MGG-stained · cropped around one cell · bone marrow smear: 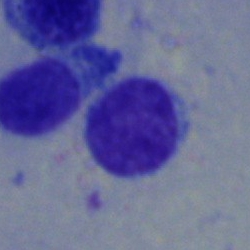Specimen: bone marrow smear.
Cell type: lymphocyte.